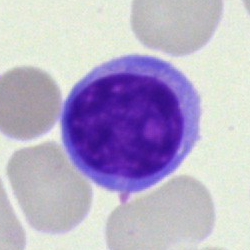 Bone marrow aspirate smear, cell at the center — lymphocyte.